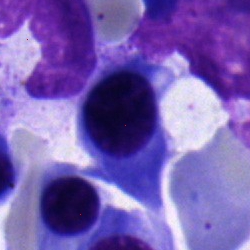 Cell type = erythroblast.